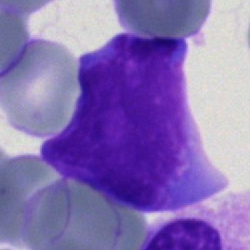
Morphology consistent with a blast.